MGG-stained. Bone marrow smear. 250×250.
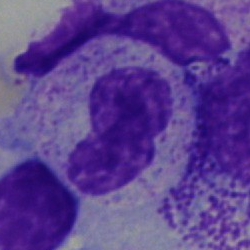 Cell at the center identified as a band neutrophil.